M8 digital microscope (Precipoint), 100× oil immersion · peripheral blood film: 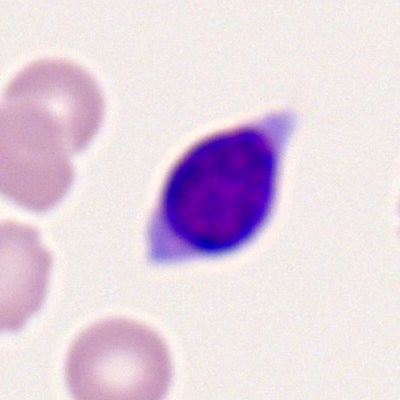
The cell shown is a typical lymphocyte.